360×363 px. CellaVision DM96 digital cell image. Peripheral blood film
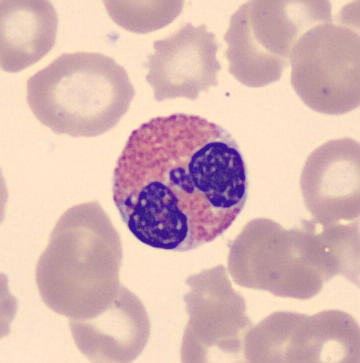
Identified as an eosinophilic granulocyte.